MGG-stained; bone marrow aspirate smear; 250×250 px: 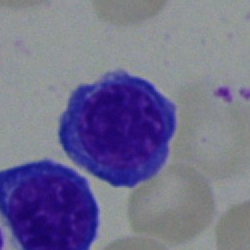Morphology consistent with a nucleated red blood cell.